Bone marrow smear:
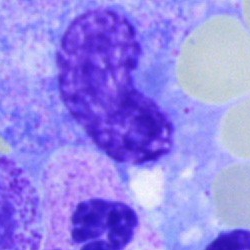

Cell at the center identified as a band-form neutrophil.